Bone marrow smear
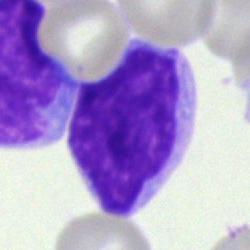
Specimen: bone marrow smear.
Cell: blast.